Bone marrow aspirate smear:
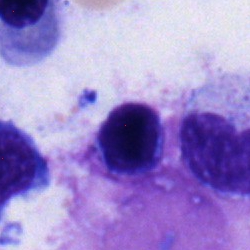 Lymphocyte.